Bone marrow smear
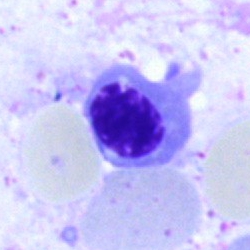
The cell type is nucleated red cell.